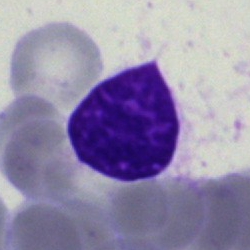 Cell — artifact.